Bone marrow smear.
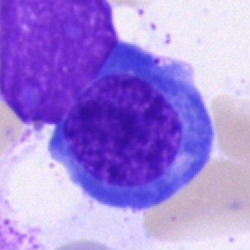

Cell type = normoblast.